Field centered on one cell; bone marrow aspirate smear:
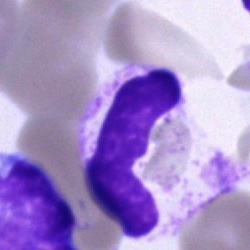

Morphological class — unidentifiable cell.